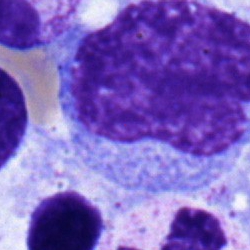 Q: Identify the cell.
A: Monocyte.